40× objective, oil immersion · bone marrow aspirate smear · 250×250: 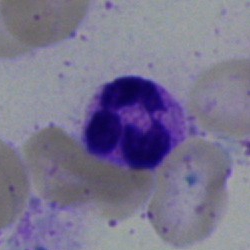 Q: What cell is this?
A: Polymorphonuclear neutrophil.